Bone marrow smear · 250 by 250 pixels:
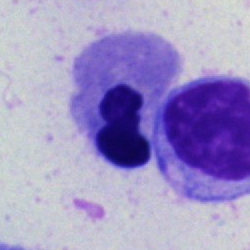Cell at the center identified as a normoblast.